MGG-stained · bone marrow aspirate smear · 250×250 px:
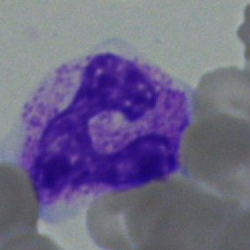
Cell type — band neutrophil.